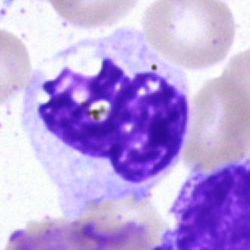Neutrophil (segmented).